Field centered on one cell; 40× oil immersion; bone marrow aspirate smear.
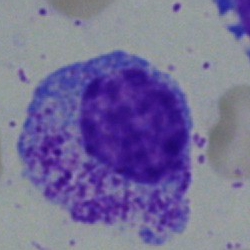
Myelocyte.